Bone marrow aspirate smear
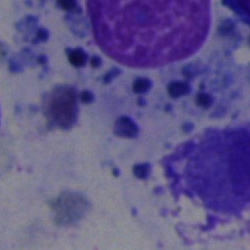 {"cell_type": "artifact"}